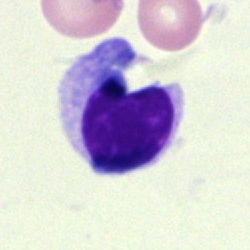
An artefact on a bone marrow smear.